Peripheral blood smear; Romanowsky-type stain; 100× oil immersion, 14.14 px/µm: 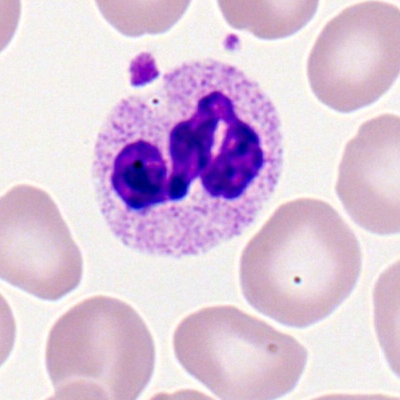Morphological class: neutrophil (segmented).